May-Grünwald-Giemsa stain; bone marrow aspirate smear; brightfield, 40× oil-immersion objective.
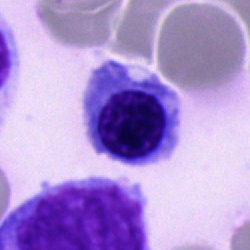

Classification: normoblast.